Bone marrow smear · brightfield microscopy, 40× oil immersion · field centered on one cell: 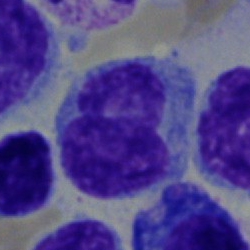
Morphology consistent with a hairy cell.